Brightfield, 40× oil-immersion objective; image size 250×250; bone marrow aspirate smear
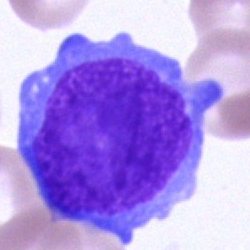 Q: What cell is this?
A: A blast cell.